Bone marrow smear.
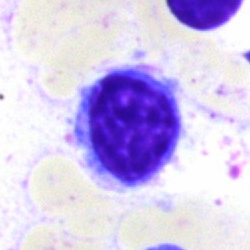

Lymphocyte.